250 by 250 pixels; bone marrow aspirate smear:
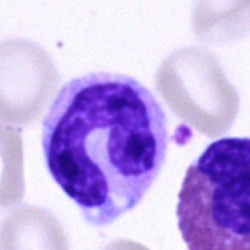 Morphological class: stab cell.